Bone marrow smear.
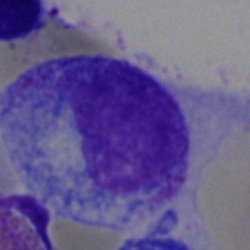{"cell_type": "progranulocyte", "lineage": "myeloid"}